Bone marrow smear — 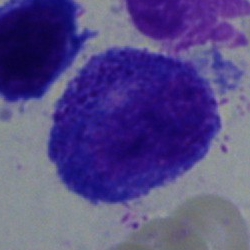 Morphology consistent with a promyelocyte.